Bone marrow aspirate smear · 40× objective, oil immersion · field centered on one cell:
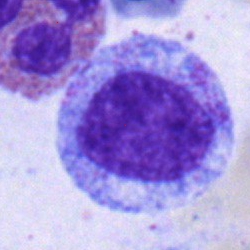

Q: What type of cell is this?
A: A myelocyte.